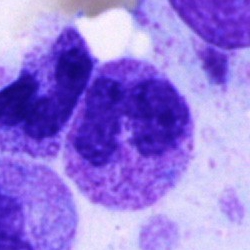

Q: What is shown here?
A: A polymorphonuclear neutrophil.